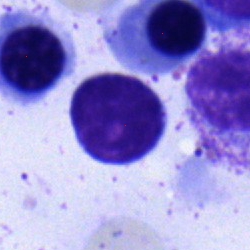 Q: What is the morphological classification of this cell?
A: A lymphocyte.